Bone marrow aspirate smear:
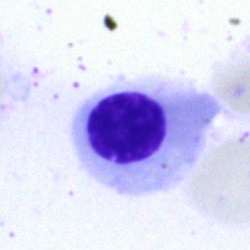

The cell is nucleated red cell.